40× oil immersion; bone marrow smear.
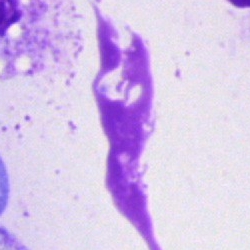 This is an artefact.